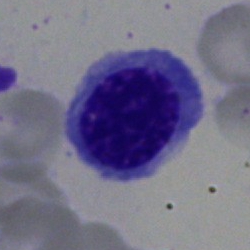An erythroblast.